Bone marrow smear:
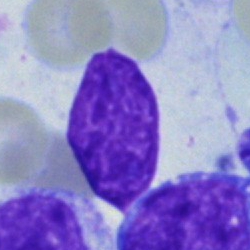

{"cell_type": "artifact"}